Bone marrow aspirate smear.
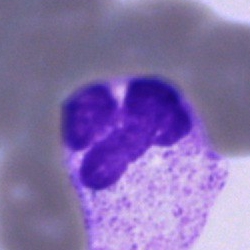 Q: Identify the cell.
A: Polymorphonuclear neutrophil.